Image size 250×250. Pappenheim-stained. Bone marrow aspirate smear:
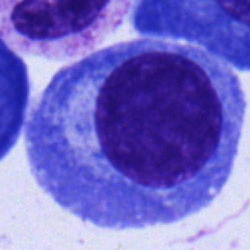Q: What cell is this?
A: This is a plasma cell.